Bone marrow aspirate smear.
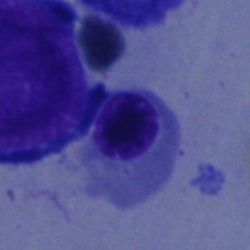Morphological class = erythroblast.